Image size 250×250 · bone marrow smear · cell of interest centered in the field
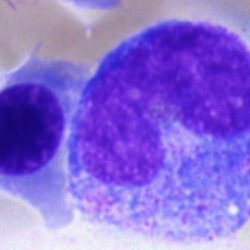
Morphology — promyelocyte.